Bone marrow smear. 40× objective, oil immersion — 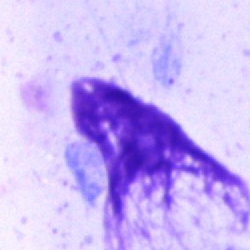
Cell at the center identified as an artifact.